250×250 px. Bone marrow smear. Field centered on one cell.
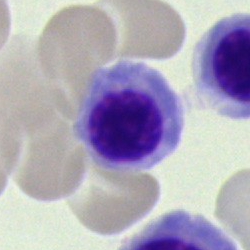 Q: Identify the cell.
A: A normoblast.